May-Grünwald-Giemsa stain; bone marrow aspirate smear
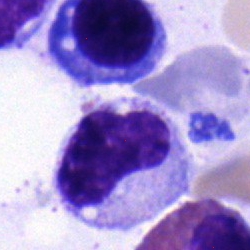
Showing a metamyelocyte.